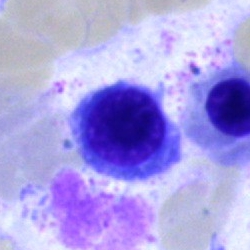The cell type is nucleated red cell.